250×250 px; bone marrow aspirate smear: 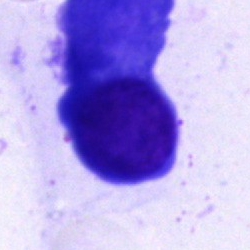

Q: Which cell type is shown here?
A: This is a plasma cell.